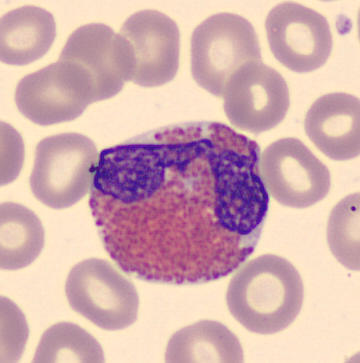

Morphology — eosinophil.